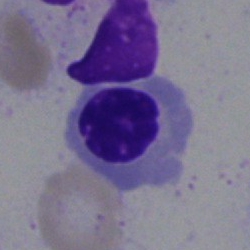The cell type is normoblast.